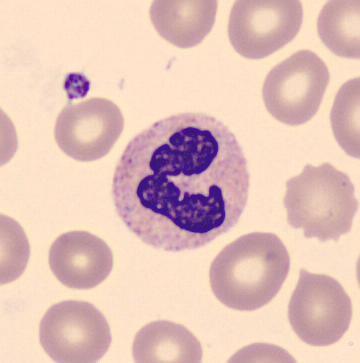 Classification: segmented neutrophil.